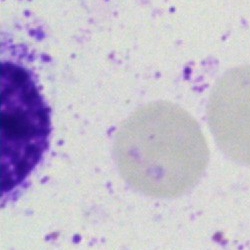

Q: What is shown here?
A: It is an artifact.